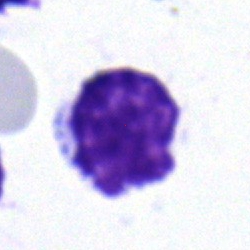Bone marrow smear showing a lymphocyte.